Bone marrow smear.
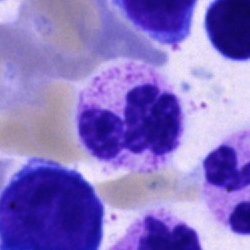 {"cell_type": "neutrophil (segmented)", "lineage": "myeloid"}